Bone marrow smear: 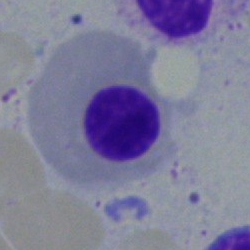

Q: What is the morphological classification of this cell?
A: This is a nucleated red blood cell.